Bone marrow smear.
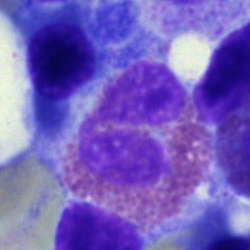 Morphological class = eosinophilic granulocyte.